Bone marrow smear
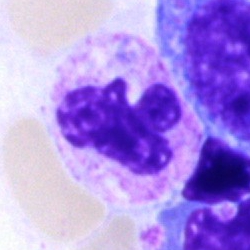 {"cell_type": "polymorphonuclear neutrophil", "lineage": "myeloid"}